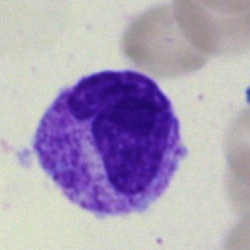
Morphological class — metamyelocyte.